Bone marrow smear:
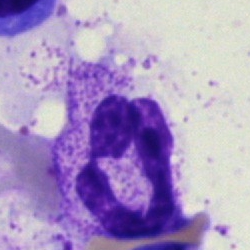 The cell is segmented neutrophil.